Bone marrow aspirate smear — 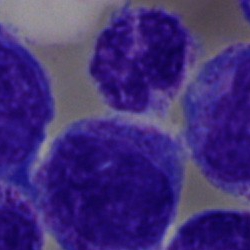
The cell shown is a blast.